Field centered on one cell · bone marrow smear.
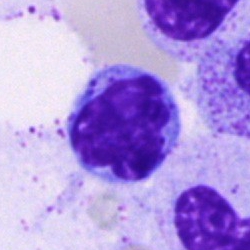

{"cell_type": "lymphocyte"}